250 by 250 pixels; bone marrow aspirate smear: 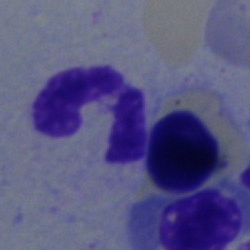Segmented neutrophil.